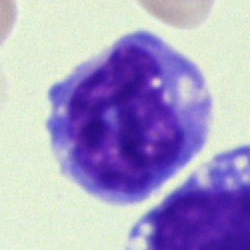

{"cell_type": "monocyte", "lineage": "myeloid"}